Bone marrow smear. MGG-stained. Field centered on one cell.
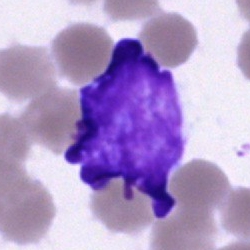 An artifact.